Bone marrow aspirate smear; field centered on one cell: 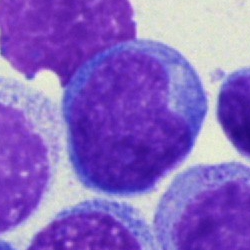 Morphological class: blast.